Image size 250×250. Bone marrow aspirate smear.
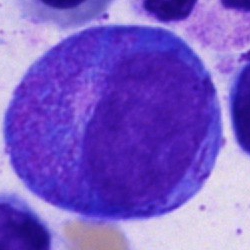This is a progranulocyte.